Cell of interest centered in the field · bone marrow aspirate smear:
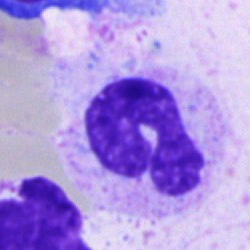
Impression → neutrophil (band).